Peripheral blood smear: 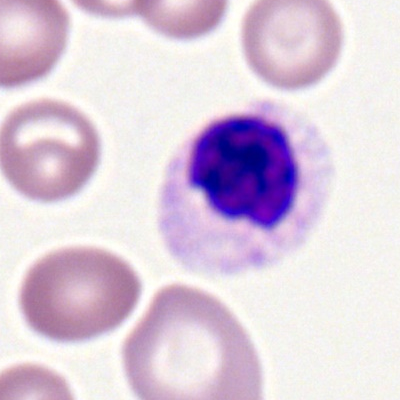
Specimen: peripheral blood film.
Cell: neutrophil (segmented).